Bone marrow aspirate smear; Pappenheim-stained.
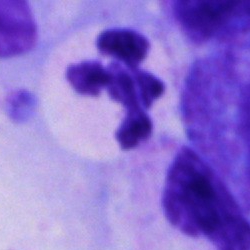 The cell is neutrophil (segmented).